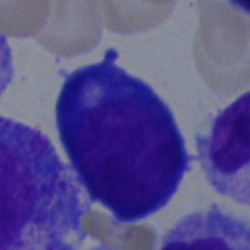Classification — erythroblast.